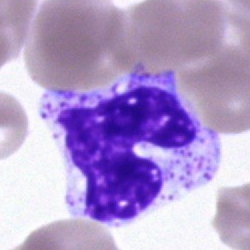 Impression — band-form neutrophil.